Bone marrow aspirate smear · image size 250×250:
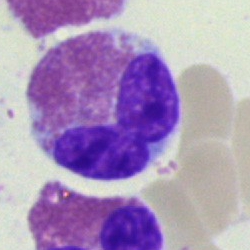Cell type — eosinophilic granulocyte.